Bone marrow smear. Cropped around one cell. 250 by 250 pixels:
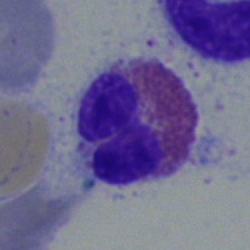
Morphological class: eosinophil.